Bone marrow smear; brightfield, 40× oil-immersion objective
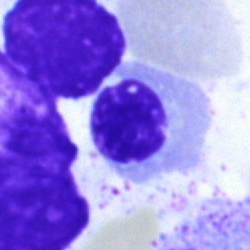

Morphology consistent with a normoblast.